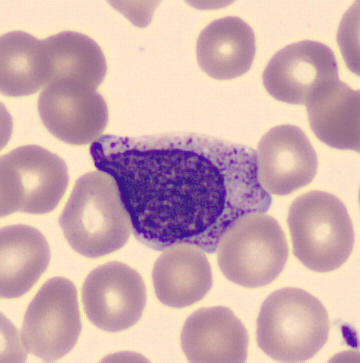 Morphology — myelocyte.
Preparation: Peripheral blood film; field centered on one cell.